Bone marrow smear
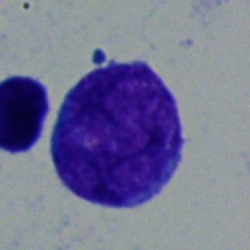
A blast.